360×363. May Grünwald-Giemsa stain. Peripheral blood smear: 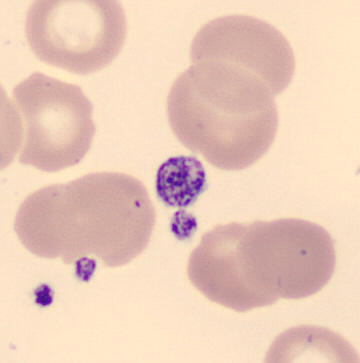The cell type is platelet.